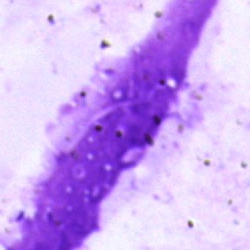 {"cell_type": "artifact"}